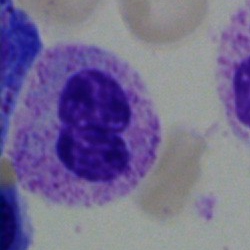 Q: Identify the cell.
A: A metamyelocyte.